Bone marrow smear
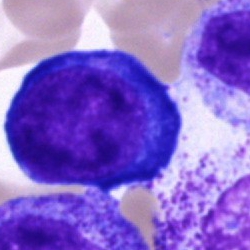

Classification = pronormoblast.